Bone marrow aspirate smear: 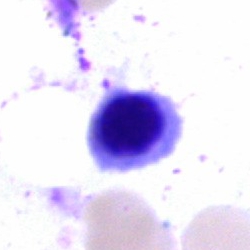 Nucleated red cell.